Peripheral blood smear. Imaged on a CellaVision DM96 analyser. May-Grünwald-Giemsa-stained — 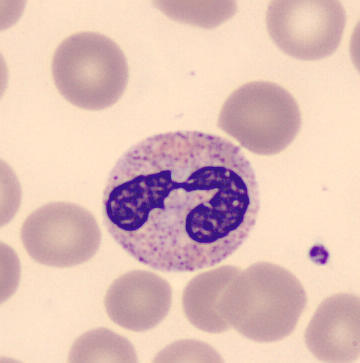 Impression → neutrophil (segmented).